Bone marrow aspirate smear: 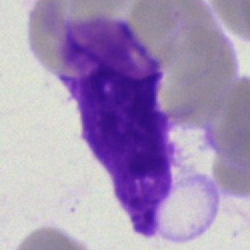

The cell shown is an artifact.